Image size 250×250; bone marrow smear; Pappenheim-stained: 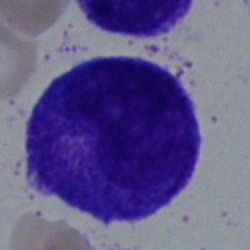
Showing a promyelocyte.